Bone marrow aspirate smear: 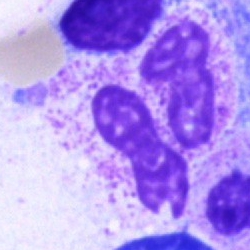 Polymorphonuclear neutrophil.